Bone marrow aspirate smear. 250 by 250 pixels. Field centered on one cell: 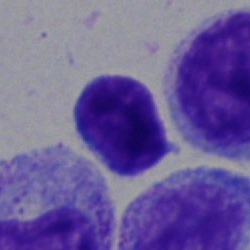Lymphocyte.